Image size 250×250. May-Grünwald-Giemsa/Pappenheim stain. Bone marrow aspirate smear.
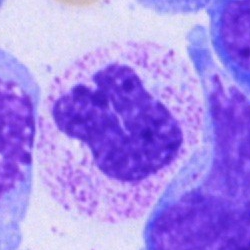Morphology — neutrophil (segmented).